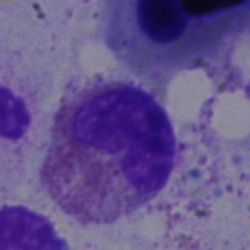Morphology consistent with an eosinophilic granulocyte.